Bone marrow aspirate smear
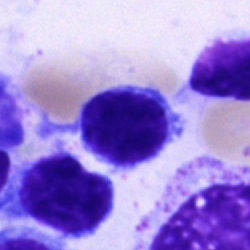
Specimen: bone marrow aspirate smear.
Classification: lymphocyte.
Lineage: lymphoid.